40× objective, oil immersion · bone marrow aspirate smear · May-Grünwald-Giemsa stain
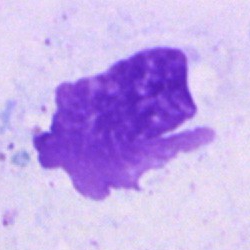Showing an artifact.